Bone marrow aspirate smear — 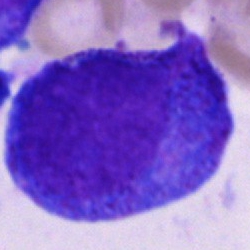Cell: progranulocyte.